Bone marrow aspirate smear
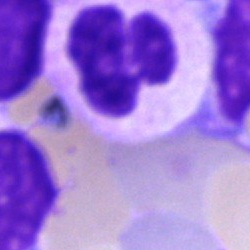

Q: What is the morphological classification of this cell?
A: Neutrophil (segmented).